Bone marrow aspirate smear · brightfield, 40× oil-immersion objective.
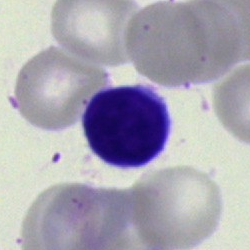Q: Identify the cell.
A: A lymphocyte.